Bone marrow smear — 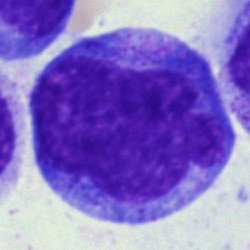 Classification — monocyte.